Bone marrow smear · image size 250×250 · single-cell crop
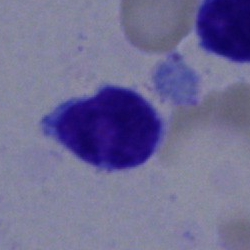

The cell is lymphocyte.